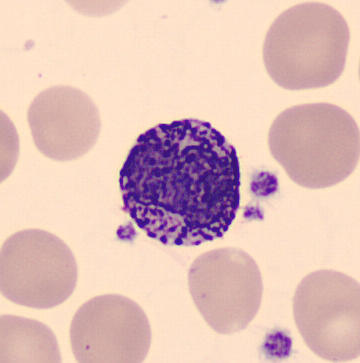
Basophil.

Acquisition: Peripheral blood smear.